Bone marrow aspirate smear — 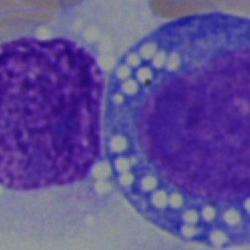

Q: Identify the cell.
A: It is a blast.